Bone marrow aspirate smear. 250×250 px
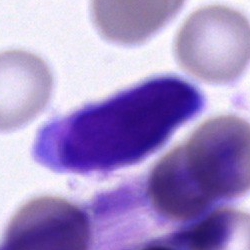Unidentifiable cell.